May-Grünwald-Giemsa/Pappenheim stain · bone marrow aspirate smear
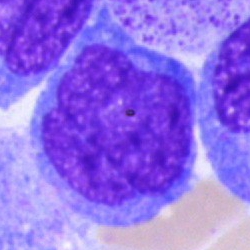 The cell shown is a blast.